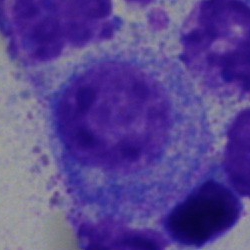Morphology consistent with a promyelocyte.